Bone marrow smear.
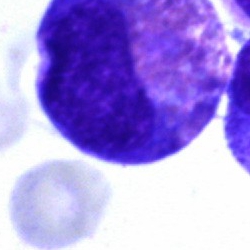Showing an artifact.